Bone marrow aspirate smear
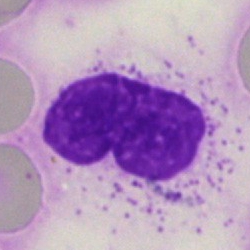

An artifact.